250×250 px. Bone marrow aspirate smear.
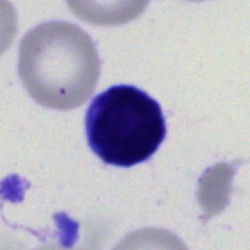

Classification = blast.